Bone marrow smear: 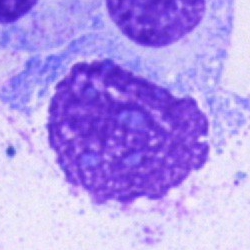
Q: What is shown here?
A: Artifact.